Bone marrow smear. Brightfield microscopy, 40× oil immersion. Pappenheim-stained: 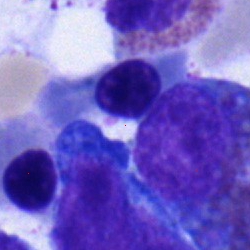Morphological class: erythroblast.